Bone marrow aspirate smear · cropped around one cell · Pappenheim-stained
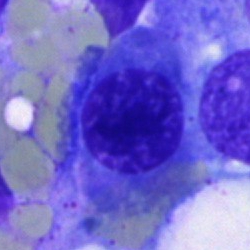 Q: What type of cell is this?
A: It is a nucleated red cell.